Bone marrow aspirate smear — 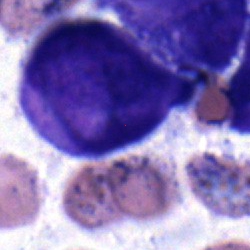Impression — blast cell.